250×250 px · MGG-stained · bone marrow aspirate smear.
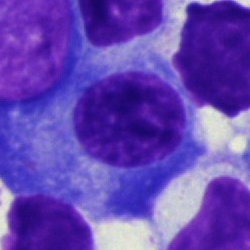 Morphological class = plasma cell.